Bone marrow smear. 250 by 250 pixels. Single-cell crop:
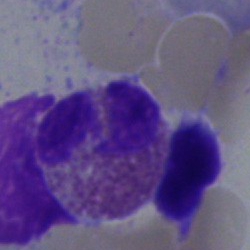{"cell_type": "eosinophil", "lineage": "myeloid"}